Bone marrow aspirate smear.
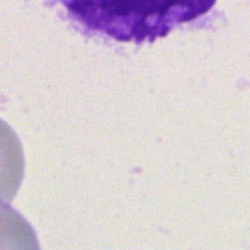
The classification is artefact.